Brightfield microscopy, 40× oil immersion · bone marrow aspirate smear
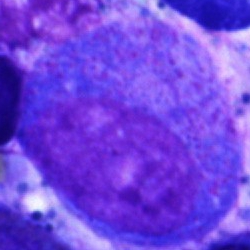
Cell type: progranulocyte.